Image size 250×250. Bone marrow aspirate smear. Brightfield microscopy, 40× oil immersion
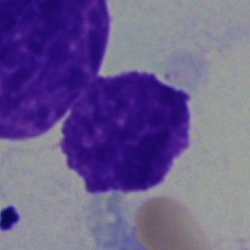Morphology consistent with an artifact.